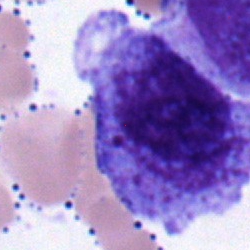 Morphology → blast.